Bone marrow smear; brightfield, 40× oil-immersion objective — 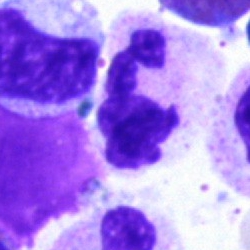
The cell shown is a polymorphonuclear neutrophil.